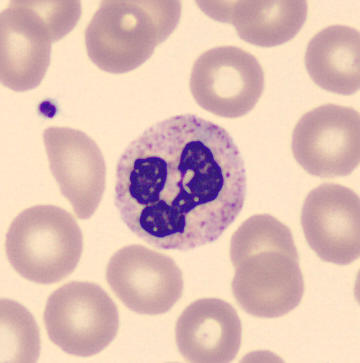 Image: Peripheral blood smear.

Q: What is shown here?
A: Segmented neutrophil.